Brightfield, 40× oil-immersion objective; 250 by 250 pixels; bone marrow aspirate smear — 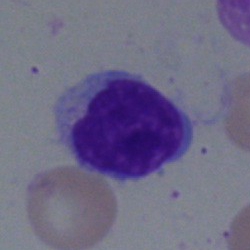

Q: Identify the cell.
A: It is a lymphocyte.